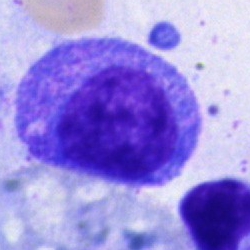

Q: What is shown here?
A: Promyelocyte.